Peripheral blood smear; field centered on one cell: 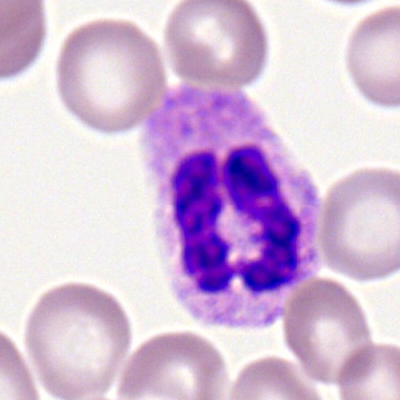

Classification: polymorphonuclear neutrophil.